Bone marrow aspirate smear:
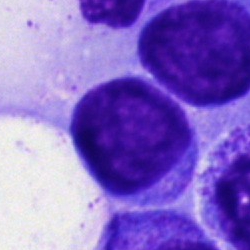Impression — blast.